40× objective, oil immersion · bone marrow smear · field centered on one cell — 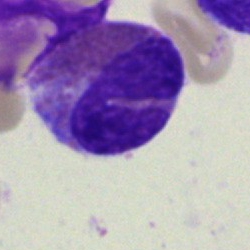

The cell is eosinophil.